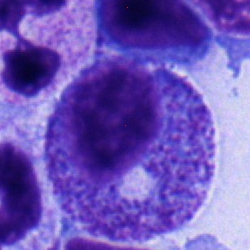
Q: Identify the cell.
A: A myelocyte.